Brightfield, 40× oil-immersion objective. Bone marrow smear — 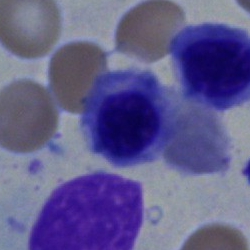
Cell at the center identified as a normoblast.